Bone marrow aspirate smear:
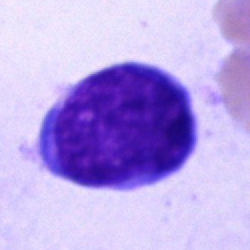

Blast cell.